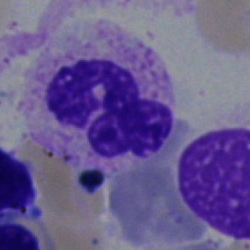Specimen: bone marrow smear.
Cell: neutrophil (segmented).
Lineage: myeloid.